Bone marrow smear.
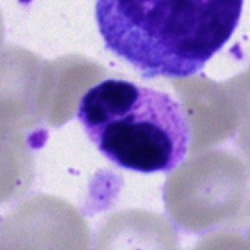
Cell type: segmented neutrophil.